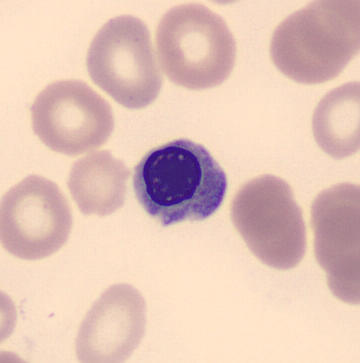
Cell type: nucleated red blood cell.
Peripheral blood film.